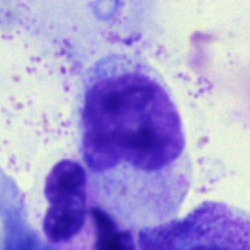 Specimen: bone marrow smear.
Cell type: metamyelocyte.
Lineage: myeloid.